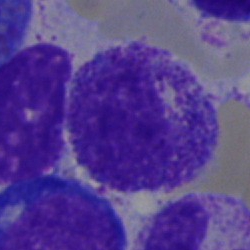Q: What is shown here?
A: This is a myelocyte.